Bone marrow smear. 250 by 250 pixels:
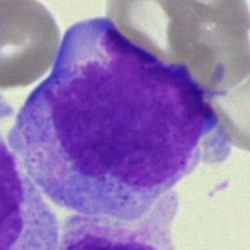
Cell at the center identified as a blast.